Bone marrow aspirate smear · Pappenheim-stained · 250 by 250 pixels
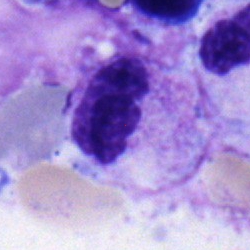
Cell: neutrophil (segmented).